Bone marrow smear:
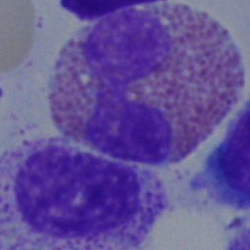Specimen: bone marrow smear.
Cell type: eosinophil.